Single-cell crop. Peripheral blood smear — 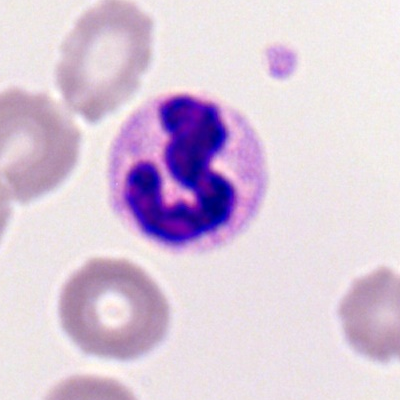 Q: Identify the cell.
A: This is a segmented neutrophil.